Bone marrow smear
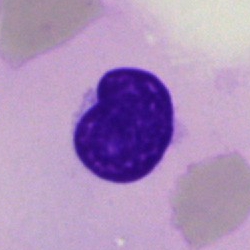Q: What is shown here?
A: It is an artefact.